Bone marrow aspirate smear.
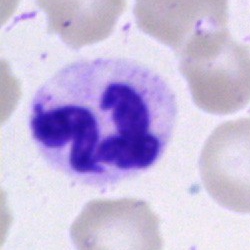This is a segmented neutrophil.